Bone marrow smear · 250×250:
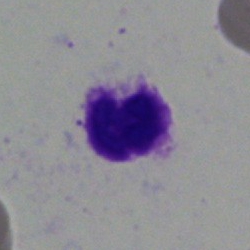 Q: What is shown here?
A: An artefact.